May-Grünwald-Giemsa/Pappenheim stain; bone marrow aspirate smear; 250 by 250 pixels: 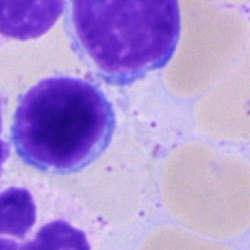
Classification — lymphocyte.